Bone marrow aspirate smear — 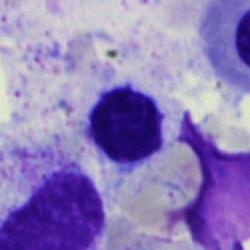
This is an artifact.